Image size 250×250. Bone marrow aspirate smear. Single-cell crop:
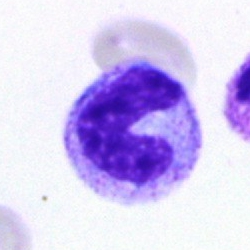Impression → neutrophil (band).